Bone marrow smear · 40× objective, oil immersion · May-Grünwald-Giemsa/Pappenheim stain
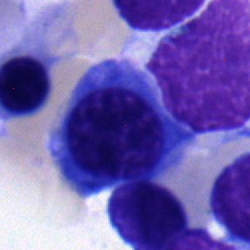 The cell is erythroblast.